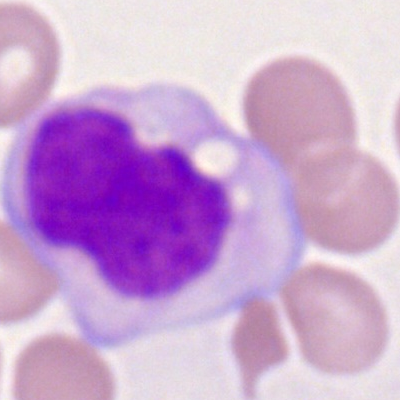 Morphology → monocyte.